Bone marrow smear — 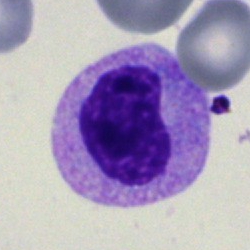Morphology — metamyelocyte.